Bone marrow smear.
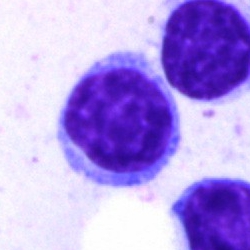Specimen: bone marrow smear.
Morphological class: lymphocyte.
Lineage: lymphoid.